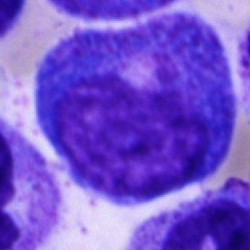
Morphology — promyelocyte.